Bone marrow smear
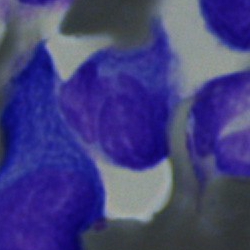

Morphology consistent with a plasma cell.